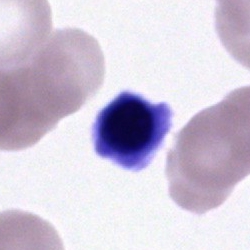
Q: What is the morphological classification of this cell?
A: This is a nucleated red cell.